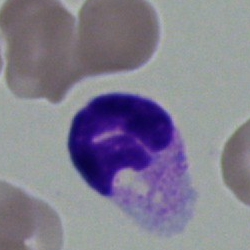

Impression → segmented neutrophil.